M8 digital microscope (Precipoint), 100× oil immersion. 400×400 px. Peripheral blood film: 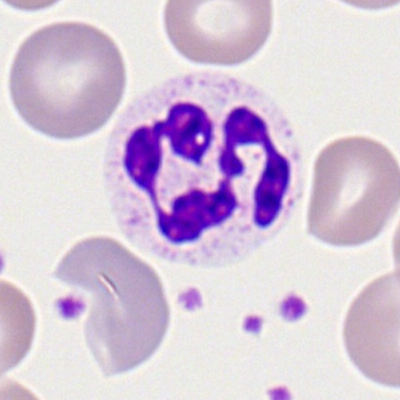 Impression — segmented neutrophil.